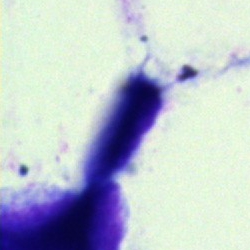

Q: What is shown here?
A: It is an artifact.